Bone marrow aspirate smear; brightfield, 40× oil-immersion objective.
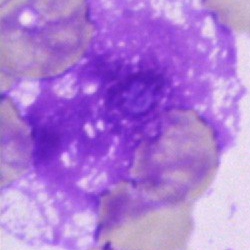Q: What is shown here?
A: This is an artifact.